Bone marrow smear · single-cell crop: 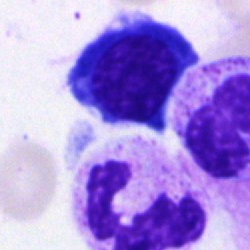
Cell at the center identified as a polymorphonuclear neutrophil.